250×250. Bone marrow smear. Field centered on one cell — 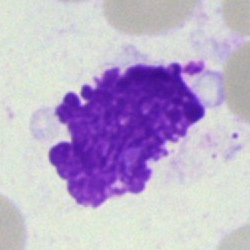Classification = artifact.